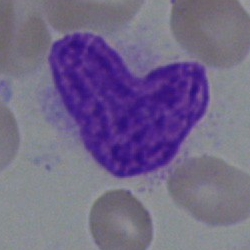Showing a monocyte.